Bone marrow smear:
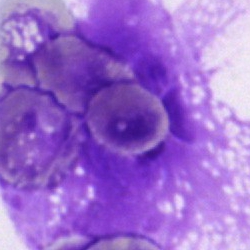{"cell_type": "artifact"}